Bone marrow aspirate smear:
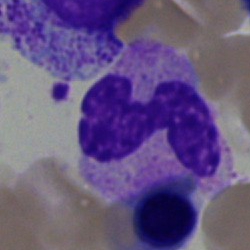

Morphology → band-form neutrophil.